Bone marrow aspirate smear:
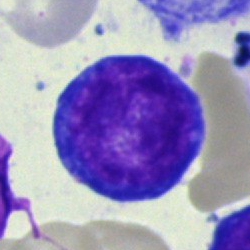
The cell type is pronormoblast.